Bone marrow aspirate smear:
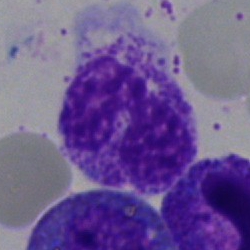 Showing a segmented neutrophil.